Bone marrow aspirate smear:
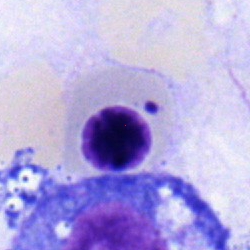Q: What cell is this?
A: This is a nucleated red cell.